Brightfield microscopy, 40× oil immersion; single-cell crop; bone marrow smear: 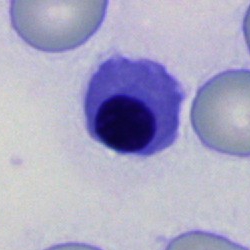

Q: What is the morphological classification of this cell?
A: It is a normoblast.